Peripheral blood smear; 400 by 400 pixels: 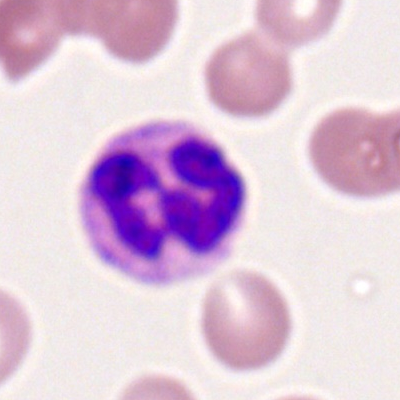 The cell shown is a polymorphonuclear neutrophil.